May-Grünwald-Giemsa stain; 40× objective, oil immersion; bone marrow smear — 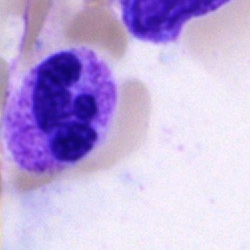
Q: Identify the cell.
A: Polymorphonuclear neutrophil.